Bone marrow aspirate smear; 40× oil immersion
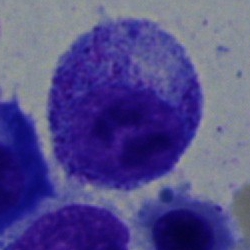

Morphology consistent with a progranulocyte.